Brightfield microscopy, 40× oil immersion; bone marrow aspirate smear.
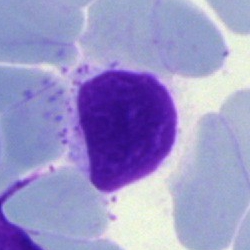Cell: lymphocyte.